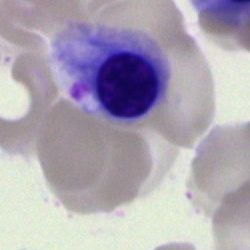 Q: What is the morphological classification of this cell?
A: A normoblast.